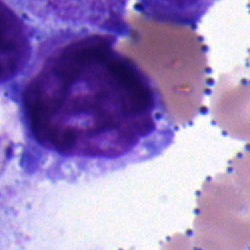Q: What type of cell is this?
A: It is a blast cell.